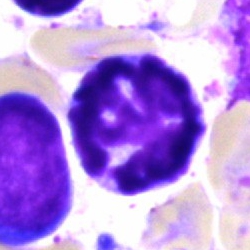 Q: What is shown here?
A: Artifact.